Bone marrow smear: 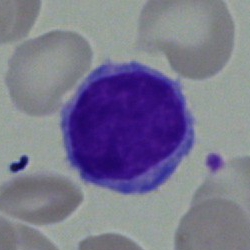

Specimen: bone marrow smear.
Morphological class: lymphocyte.
Lineage: lymphoid.